Field centered on one cell. Bone marrow aspirate smear.
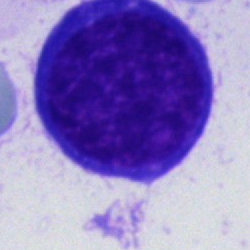
Cell = unidentifiable cell.